Bone marrow smear · 40× oil immersion: 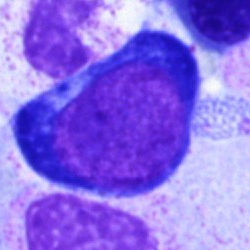 This is a nucleated red blood cell.